Bone marrow smear:
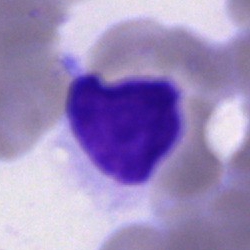

Specimen: bone marrow aspirate smear.
Cell type: artefact.